Bone marrow smear. 40× oil immersion
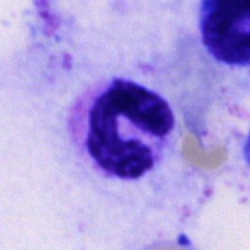

A neutrophil (segmented).